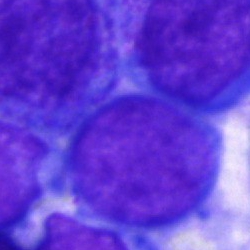
Cell type = blast cell.